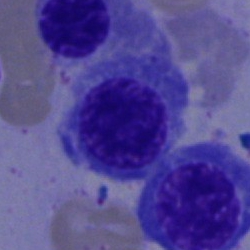Q: What type of cell is this?
A: It is a nucleated red blood cell.